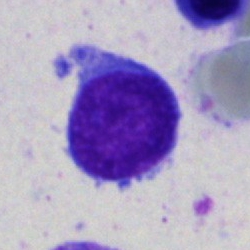A lymphocyte on a bone marrow smear.